Bone marrow smear:
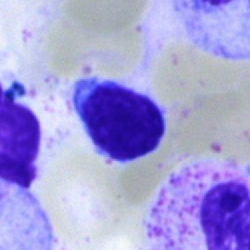

This is a lymphocyte.